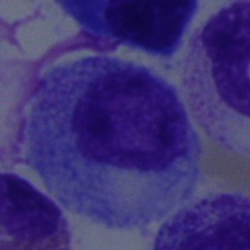

Morphological class — promyelocyte.